Bone marrow smear: 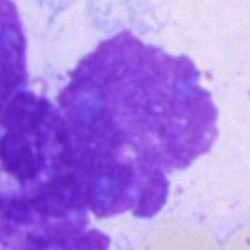{"cell_type": "artefact"}